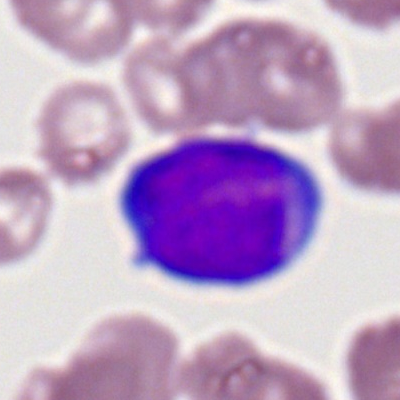 Peripheral blood smear showing a myeloid blast.